Bone marrow smear · field centered on one cell
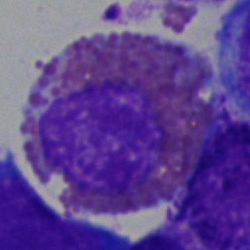 Showing an eosinophil.